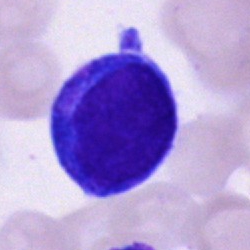
Specimen: bone marrow smear.
Classification: blast.